Bone marrow smear. 250 by 250 pixels: 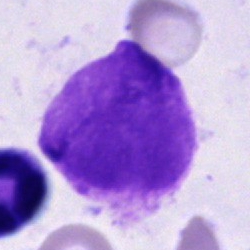
Q: What is shown here?
A: Artifact.